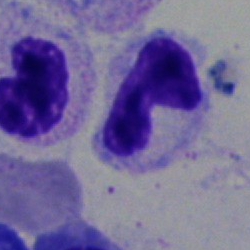Q: Identify the cell.
A: Neutrophil (band).